Field centered on one cell · bone marrow smear.
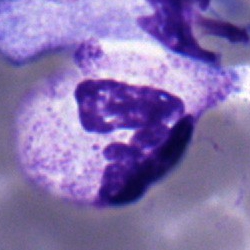

Cell — neutrophil (band).